Bone marrow smear:
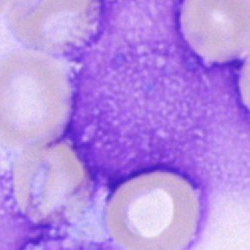This is an artifact.